Peripheral blood film. Romanowsky-stained — 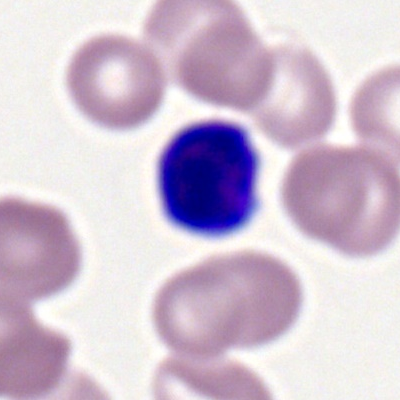
Impression — typical lymphocyte.